Bone marrow aspirate smear. 40× objective, oil immersion.
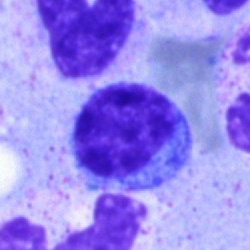
Lymphocyte.